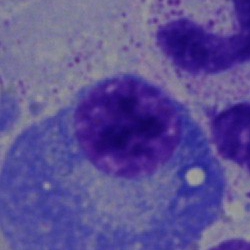
Showing a plasmacyte.